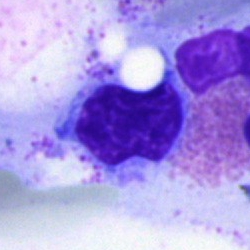
The cell type is artefact.